Bone marrow smear
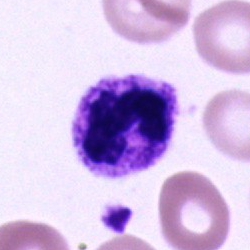

Cell type = segmented neutrophil.